Bone marrow aspirate smear · May-Grünwald-Giemsa stain:
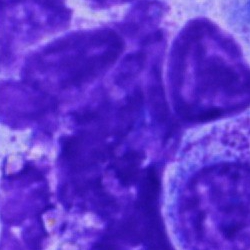

Q: What is shown here?
A: An artefact.